Brightfield, 40× oil-immersion objective · bone marrow aspirate smear
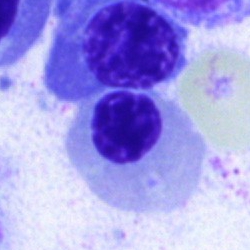 Q: Which cell type is shown here?
A: A normoblast.